Bone marrow smear: 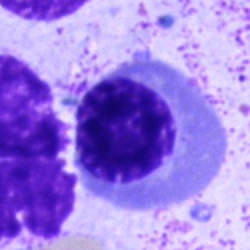Showing a nucleated red blood cell.